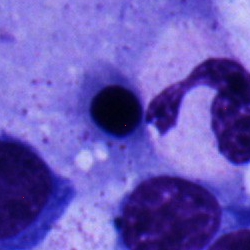
Bone marrow aspirate smear, cell at the center — erythroblast.